Bone marrow aspirate smear; May-Grünwald-Giemsa/Pappenheim stain; 250×250: 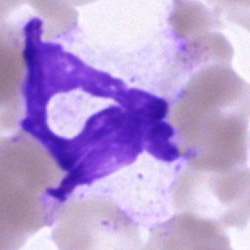
Impression — polymorphonuclear neutrophil.